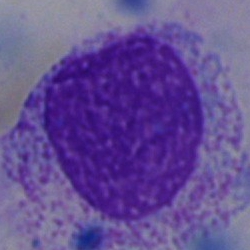

Cell — artifact.